Bone marrow smear; May-Grünwald-Giemsa stain; 40× objective, oil immersion: 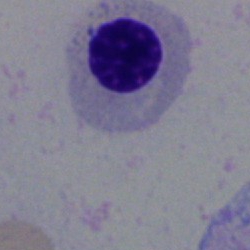 Q: Which cell type is shown here?
A: It is a normoblast.